Bone marrow aspirate smear; 250 by 250 pixels; May-Grünwald-Giemsa/Pappenheim stain.
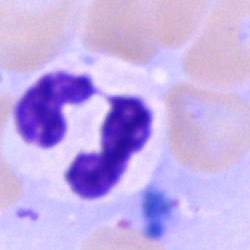Specimen: bone marrow smear.
Cell: segmented neutrophil.
Lineage: myeloid.